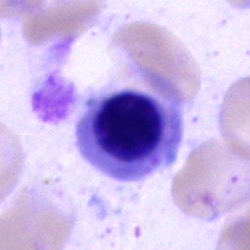The classification is normoblast.